Bone marrow smear.
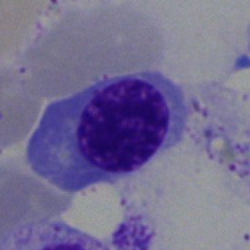
Morphological class: normoblast.